Image size 250×250. May-Grünwald-Giemsa/Pappenheim stain. Bone marrow smear:
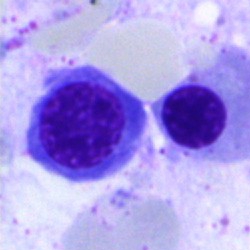
Morphology → normoblast.